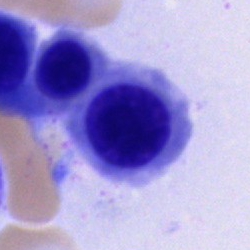

Morphology → nucleated red cell.